Bone marrow aspirate smear
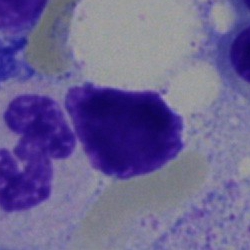 This is an artefact.